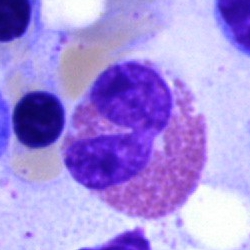
This is an eosinophil.